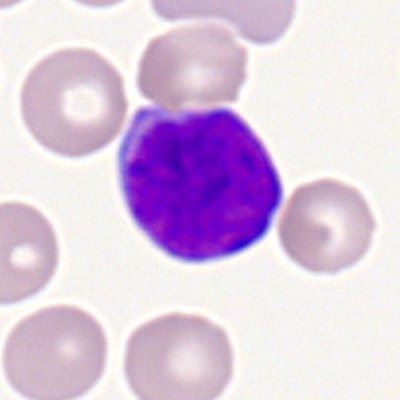 Cell at the center identified as a myeloid blast.